Bone marrow smear: 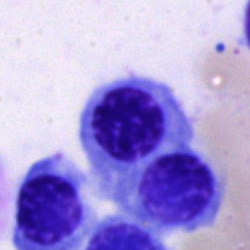Nucleated red cell.